Bone marrow smear: 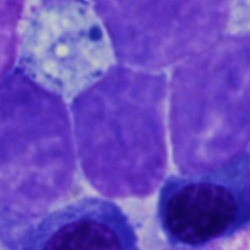
{"cell_type": "artifact"}